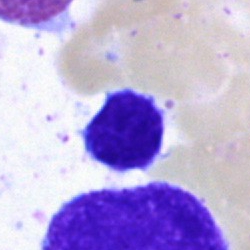Impression → lymphocyte.